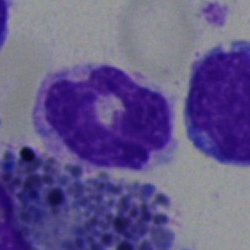Morphological class — neutrophil (segmented).